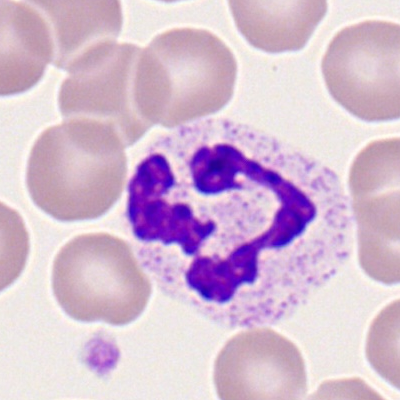
Cell at the center identified as a segmented neutrophil.